Bone marrow smear; 40× oil immersion:
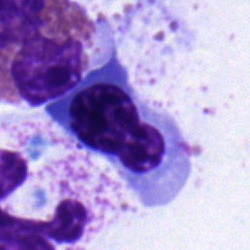
Nucleated red blood cell.